Bone marrow aspirate smear; May-Grünwald-Giemsa stain: 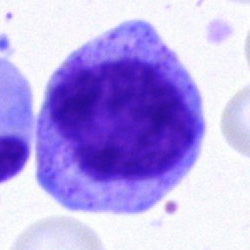Morphological class: promyelocyte.